Bone marrow aspirate smear · brightfield microscopy, 40× oil immersion — 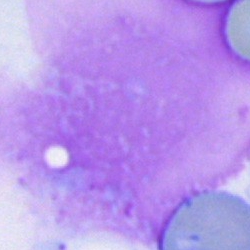 The cell is artefact.